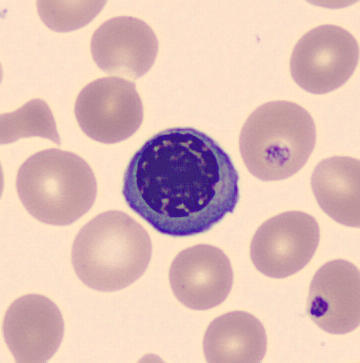 Q: What is the morphological classification of this cell?
A: This is a normoblast.